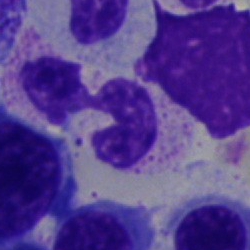 Neutrophil (segmented).